Bone marrow smear · field centered on one cell — 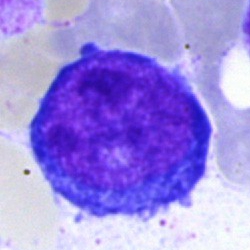

Morphology consistent with a proerythroblast.